40× oil immersion. Bone marrow aspirate smear: 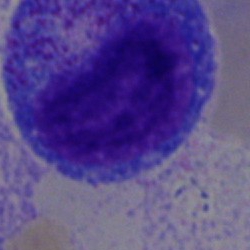

The cell type is progranulocyte.